40× objective, oil immersion. Bone marrow aspirate smear. Single-cell crop — 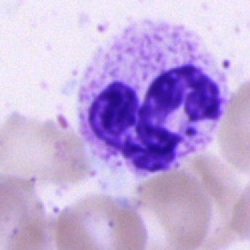Q: What is the morphological classification of this cell?
A: Neutrophil (segmented).